May-Grünwald-Giemsa/Pappenheim stain; bone marrow smear: 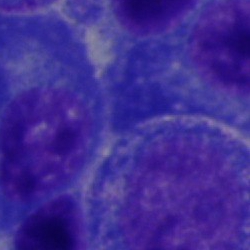

Classification: unidentifiable cell.